Bone marrow aspirate smear:
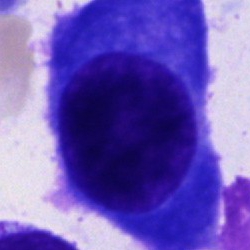
Q: What type of cell is this?
A: A plasma cell.